Field centered on one cell. Bone marrow smear. Image size 250×250 — 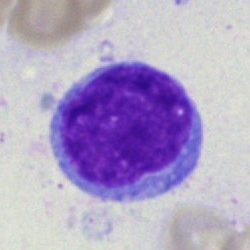 Q: What is the morphological classification of this cell?
A: This is a blast.